Bone marrow smear: 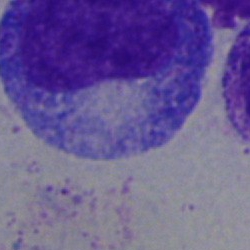This is a promyelocyte.